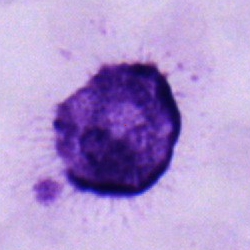 Showing a lymphocyte.